Bone marrow aspirate smear:
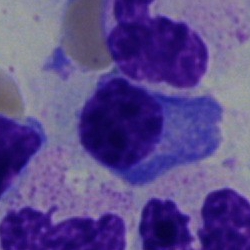
Q: What is shown here?
A: It is a plasmacyte.